MGG-stained. Bone marrow smear. 40× objective, oil immersion:
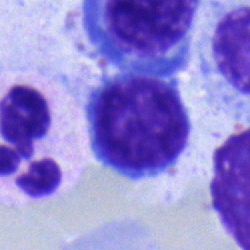
Q: Which cell type is shown here?
A: This is a lymphocyte.